Bone marrow aspirate smear · brightfield, 40× oil-immersion objective: 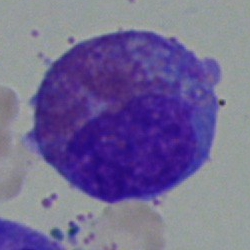 Eosinophil.